100× objective, oil immersion. Peripheral blood smear: 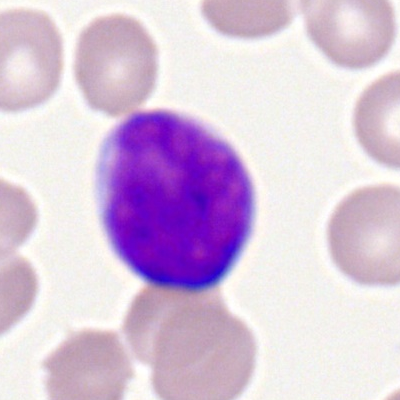

Cell type: myeloid blast.